Bone marrow smear · May-Grünwald-Giemsa/Pappenheim stain.
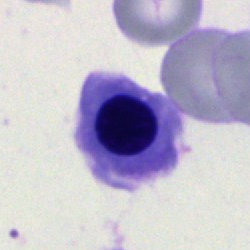

Cell at the center identified as an erythroblast.